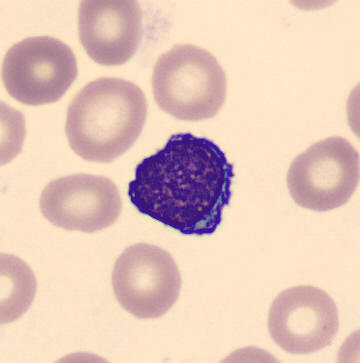 Morphology consistent with a lymphocyte. Peripheral blood film.